Bone marrow aspirate smear; image size 250×250
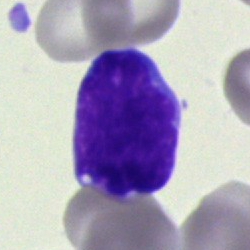Cell = blast.